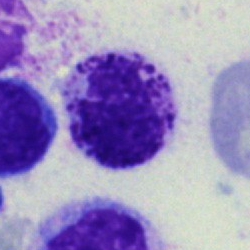
Morphology consistent with a basophil.